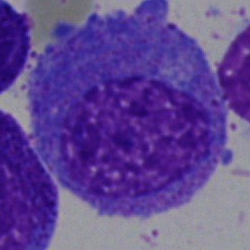
Cell type: progranulocyte.